Bone marrow aspirate smear.
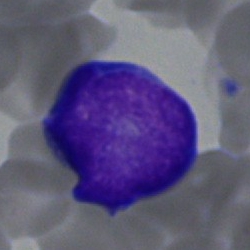
Blast.